Bone marrow aspirate smear. Single-cell crop.
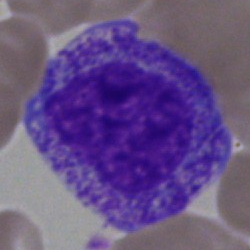

Morphology — progranulocyte.